40× oil immersion · bone marrow smear: 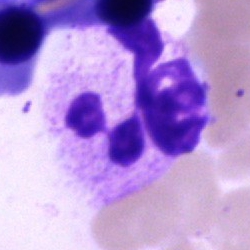
Morphology consistent with a neutrophil (segmented).